Bone marrow aspirate smear; 40× oil immersion; Pappenheim-stained.
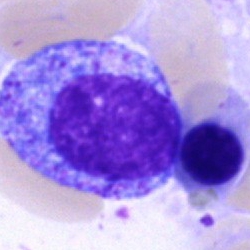 Showing a progranulocyte.